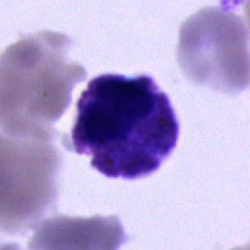

Q: What type of cell is this?
A: An unidentifiable cell.